Bone marrow smear
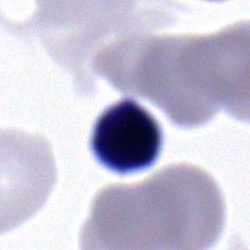

Specimen: bone marrow smear.
Cell type: lymphocyte.